Romanowsky-stained · 400×400 · peripheral blood smear — 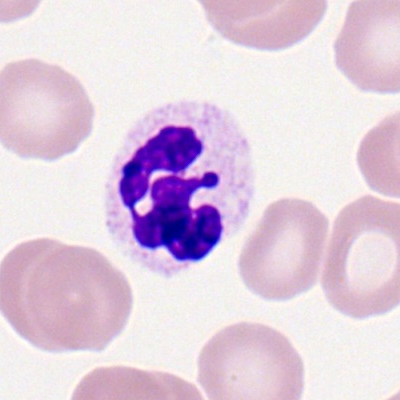Cell type — neutrophil (segmented).